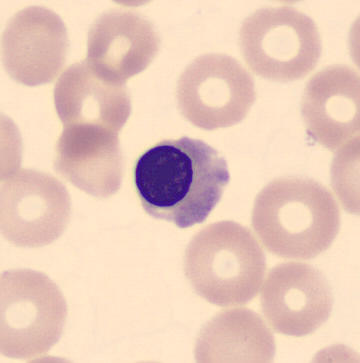 Specimen: peripheral blood film.
Morphological class: nucleated red cell.
Lineage: erythroid.